Bone marrow aspirate smear
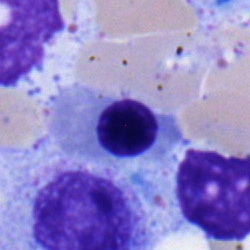 Erythroblast.